MGG-stained · bone marrow aspirate smear.
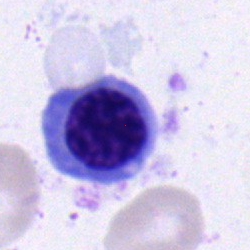 Specimen: bone marrow aspirate smear.
Classification: normoblast.